Bone marrow aspirate smear:
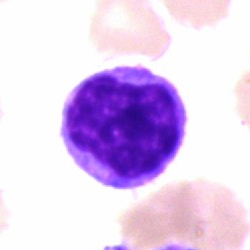Q: What type of cell is this?
A: It is a lymphocyte.